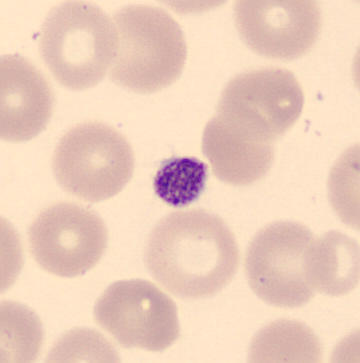Classification — thrombocyte.